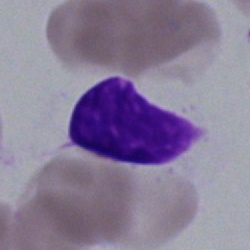
Cell type — artifact.